Bone marrow aspirate smear: 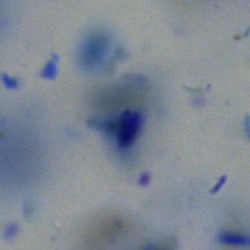Impression → artefact.